Bone marrow aspirate smear — 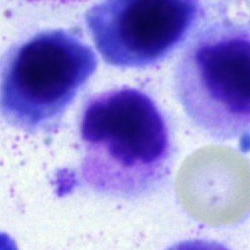

Polymorphonuclear neutrophil.